Single-cell crop. Bone marrow aspirate smear: 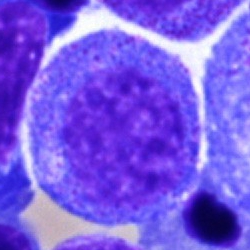
Morphological class: progranulocyte.